Brightfield microscopy, 40× oil immersion; bone marrow aspirate smear — 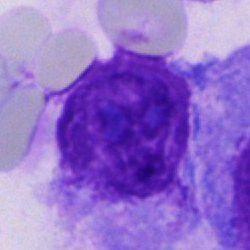Morphology → cell not matching the other categories.